Bone marrow smear — 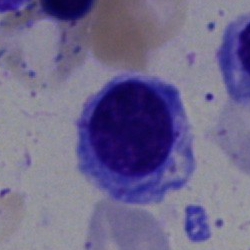
The morphological class is erythroblast.